Bone marrow aspirate smear · May-Grünwald-Giemsa/Pappenheim stain — 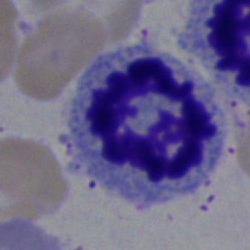

Morphology consistent with an artefact.